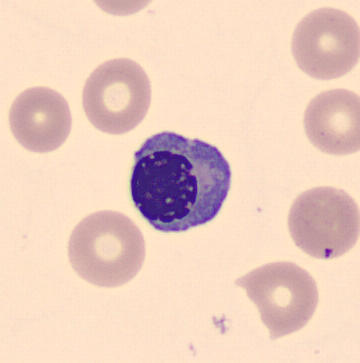{"cell_type": "normoblast", "lineage": "erythroid"}
Acquisition: Peripheral blood smear; MGG stain; CellaVision DM96 digital cell image.